Bone marrow aspirate smear — 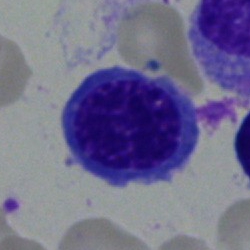 This is a nucleated red blood cell.